Bone marrow smear:
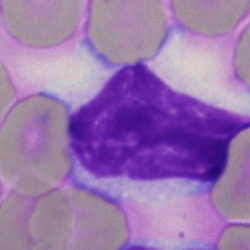
Q: What is shown here?
A: A lymphocyte.